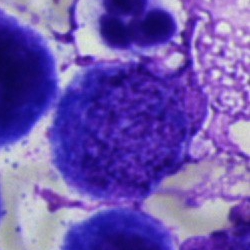

Classification = polymorphonuclear neutrophil.